Bone marrow aspirate smear; cropped around one cell
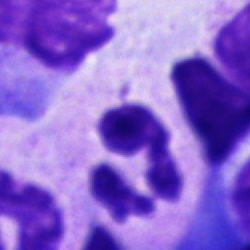

Specimen: bone marrow aspirate smear.
Classification: neutrophil (segmented).
Lineage: myeloid.